Bone marrow smear
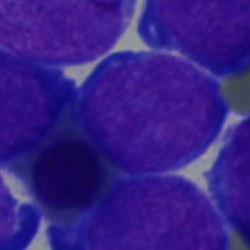The morphological class is blast.